Bone marrow aspirate smear
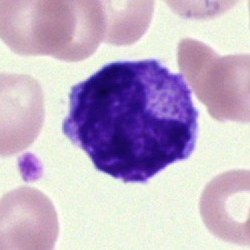 Specimen: bone marrow smear.
Classification: metamyelocyte.